Brightfield microscopy, 40× oil immersion; bone marrow aspirate smear
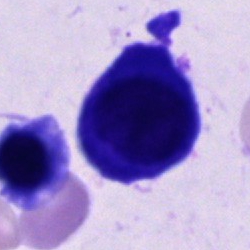
Classification = unidentifiable cell.